Bone marrow aspirate smear; 40× oil immersion: 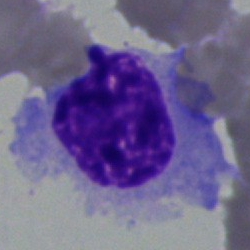 Hairy cell.